Bone marrow aspirate smear: 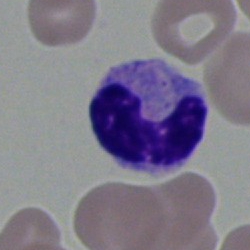 Classification — segmented neutrophil.